Bone marrow smear: 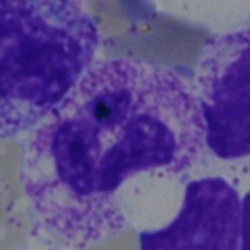
Cell at the center identified as a polymorphonuclear neutrophil.